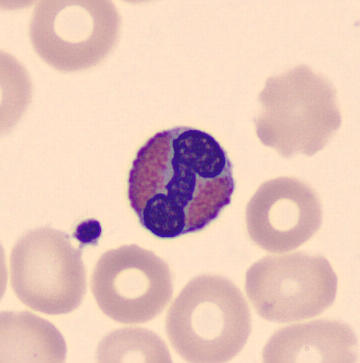

Morphology consistent with an eosinophil.
Peripheral blood smear.